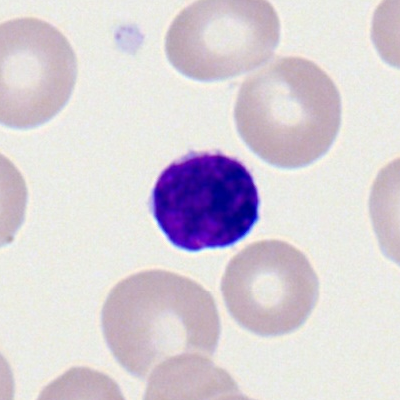 Morphology consistent with a typical lymphocyte.